Bone marrow smear: 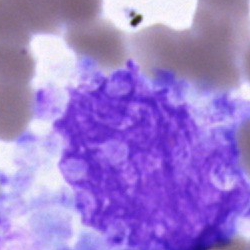This is an artefact.